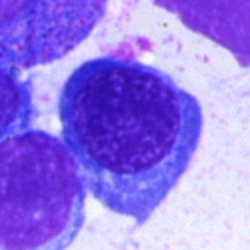 The cell type is nucleated red cell.